Bone marrow smear.
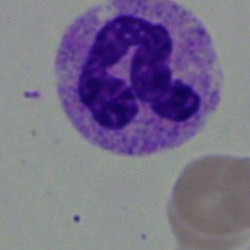
Q: What is shown here?
A: Neutrophil (segmented).